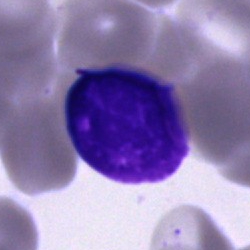

Morphological class = artefact.